Bone marrow aspirate smear.
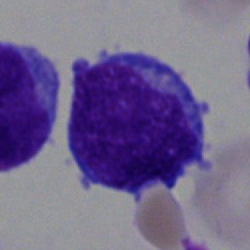

Q: What is shown here?
A: Blast.